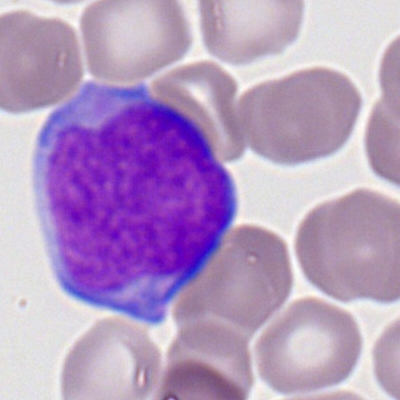
{"cell_type": "myeloid blast", "lineage": "myeloid"}